May-Grünwald-Giemsa/Pappenheim stain · bone marrow aspirate smear · image size 250×250
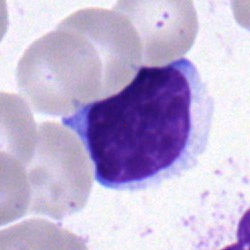

Specimen: bone marrow aspirate smear.
Morphological class: lymphocyte.
Lineage: lymphoid.